250×250 px. 40× oil immersion. Bone marrow smear — 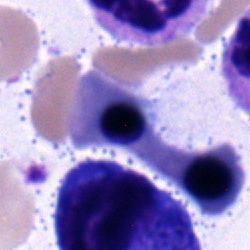

This is an erythroblast.